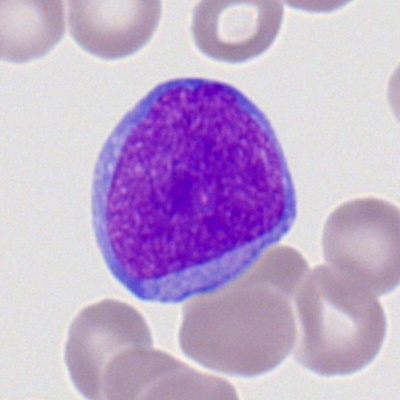 The cell is myeloblast.